Bone marrow smear.
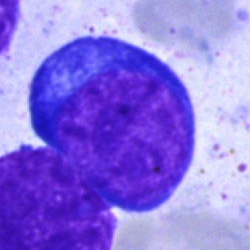
Q: What type of cell is this?
A: It is a pronormoblast.